Single-cell crop. 250 by 250 pixels. Bone marrow aspirate smear:
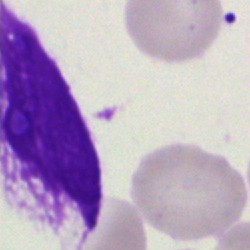

Morphology consistent with an artifact.